Bone marrow aspirate smear. Cell of interest centered in the field — 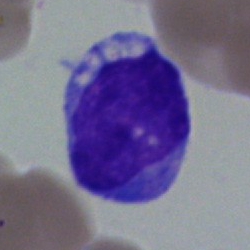

Q: Which cell type is shown here?
A: This is a blast.